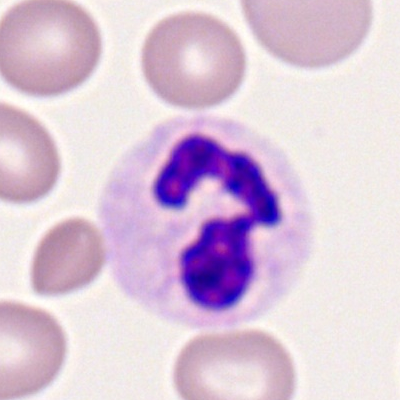
Cell: neutrophil (segmented).